40× objective, oil immersion · bone marrow aspirate smear
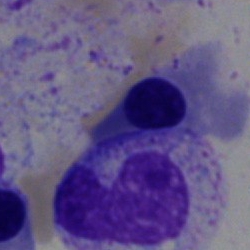
A nucleated red cell.